Bone marrow aspirate smear.
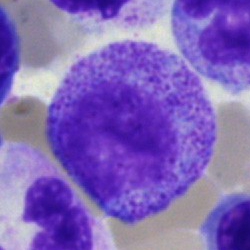 Cell — progranulocyte.